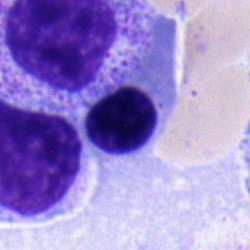A nucleated red blood cell.